250 by 250 pixels. Bone marrow smear. May-Grünwald-Giemsa stain: 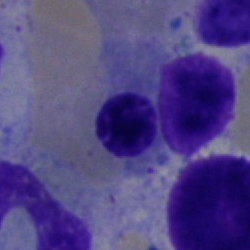
Impression — erythroblast.